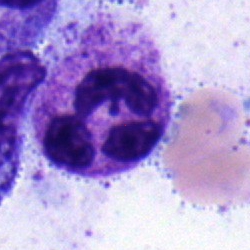 Segmented neutrophil.